Bone marrow aspirate smear
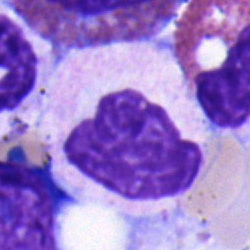This is a stab cell.